250 by 250 pixels; bone marrow aspirate smear
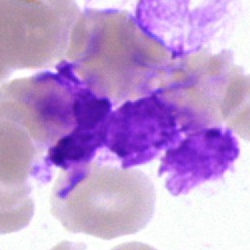Cell — artifact.